Cropped around one cell. Bone marrow smear:
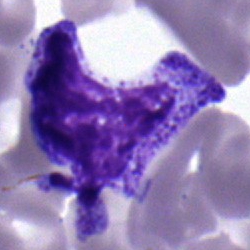
Classification — myelocyte.